Bone marrow aspirate smear.
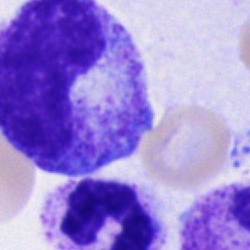Cell: progranulocyte.